Single-cell crop; bone marrow aspirate smear: 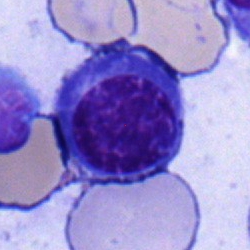 Showing a nucleated red cell.